Bone marrow smear; May-Grünwald-Giemsa/Pappenheim stain — 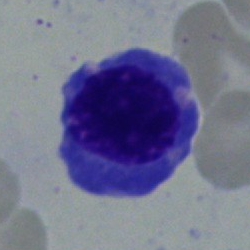Classification = normoblast.